Bone marrow aspirate smear · MGG-stained.
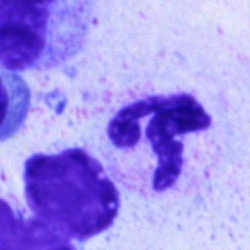

Cell at the center identified as a neutrophil (segmented).